Bone marrow aspirate smear. MGG-stained. Cell of interest centered in the field — 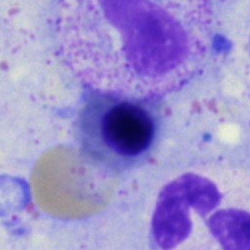 The morphological class is nucleated red blood cell.